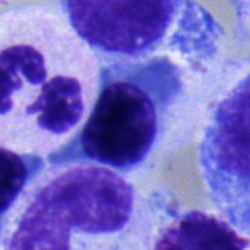

A nucleated red blood cell.